40× objective, oil immersion · bone marrow aspirate smear — 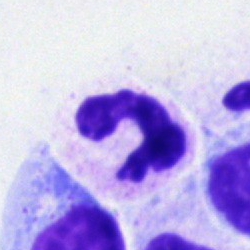
Q: What is the morphological classification of this cell?
A: A polymorphonuclear neutrophil.